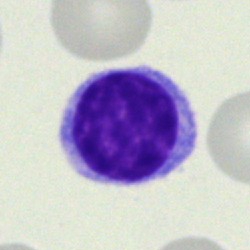

The classification is lymphocyte.